May-Grünwald-Giemsa/Pappenheim stain · bone marrow smear.
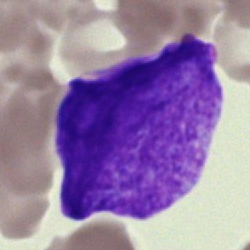
This is a blast.